Bone marrow smear
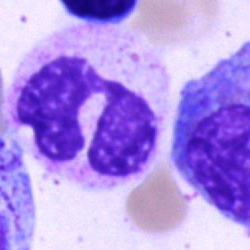 Polymorphonuclear neutrophil.